Bone marrow aspirate smear.
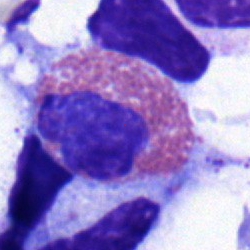 Morphology consistent with an eosinophilic granulocyte.